Peripheral blood film · M8 digital microscope (Precipoint), 100× oil immersion · 400 by 400 pixels — 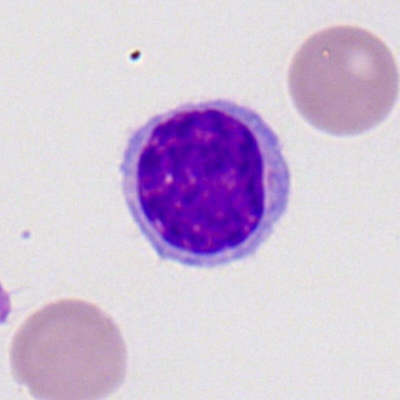The cell is lymphocyte.